Brightfield microscopy, 40× oil immersion. Bone marrow smear
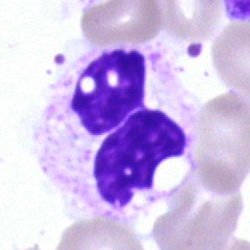 Cell: polymorphonuclear neutrophil.